Bone marrow smear. May-Grünwald-Giemsa/Pappenheim stain. Cropped around one cell:
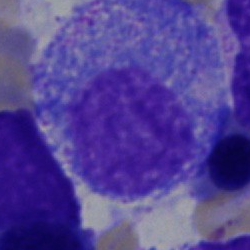The cell shown is a progranulocyte.